Peripheral blood smear:
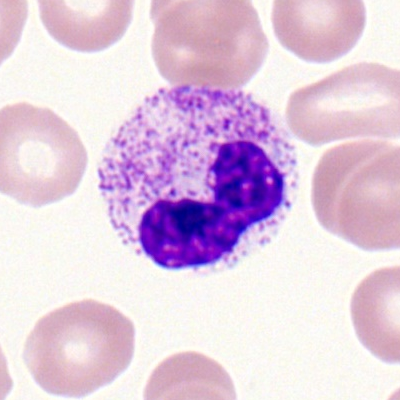

Q: What is shown here?
A: It is a neutrophil (segmented).